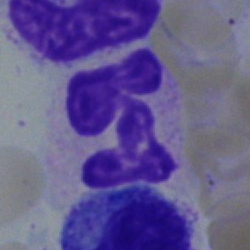Bone marrow smear showing a segmented neutrophil.